May-Grünwald-Giemsa/Pappenheim stain · bone marrow aspirate smear · field centered on one cell:
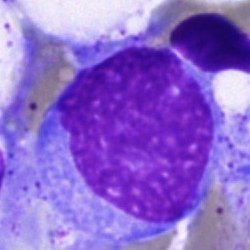 Impression → blast.